Bone marrow smear:
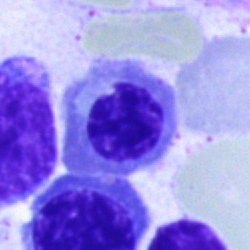

The cell type is nucleated red cell.